Bone marrow aspirate smear: 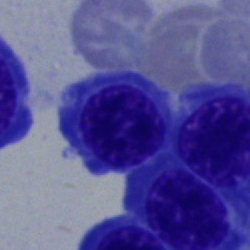Q: Which cell type is shown here?
A: Erythroblast.